Bone marrow aspirate smear — 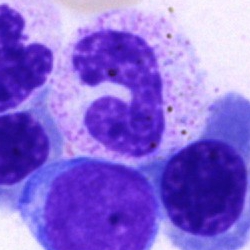Impression — band-form neutrophil.